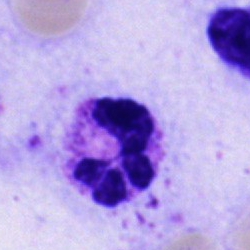
This is a segmented neutrophil.